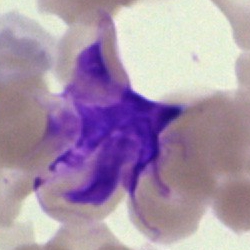

Q: What is shown here?
A: It is an artefact.